40× oil immersion. Bone marrow aspirate smear — 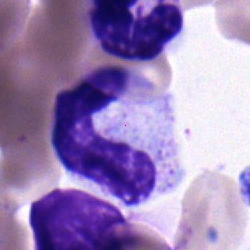Classification — stab cell.